Bone marrow aspirate smear.
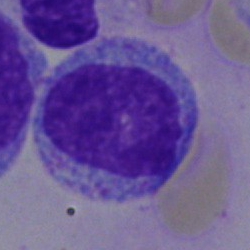

Impression — myelocyte.